Bone marrow aspirate smear; 250×250 px.
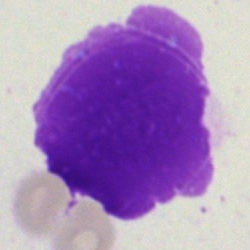 Specimen: bone marrow smear.
Classification: artifact.